Bone marrow smear — 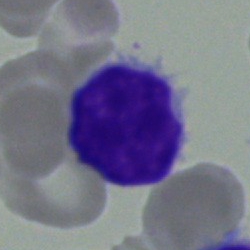 Morphology consistent with a lymphocyte.